Bone marrow smear.
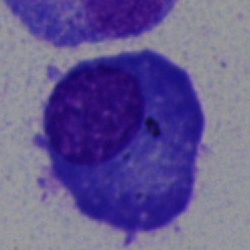 This is a plasmacyte.